40× objective, oil immersion · 250 by 250 pixels · bone marrow smear: 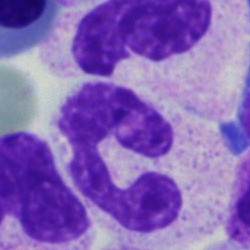
Classification = segmented neutrophil.